Bone marrow aspirate smear.
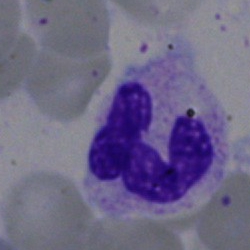

Impression — segmented neutrophil.